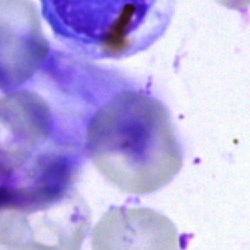Bone marrow smear showing an artefact.